Bone marrow aspirate smear; Pappenheim-stained: 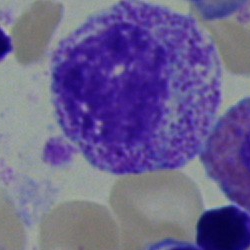 Morphology consistent with a myelocyte.